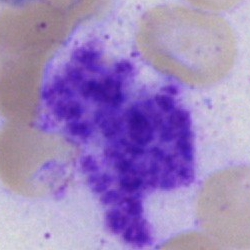 This is an artifact.